Bone marrow smear:
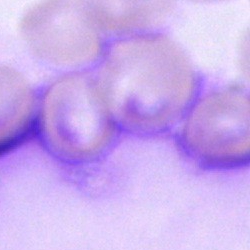Impression → artifact.